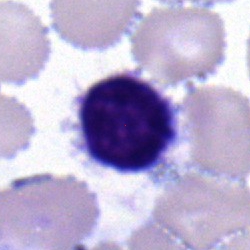

Morphology consistent with a lymphocyte.